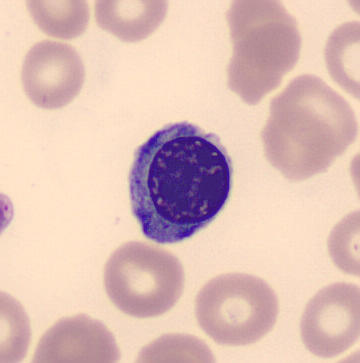 Peripheral blood film, cell at the center — normoblast.